Bone marrow aspirate smear
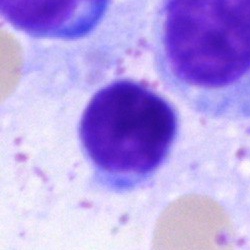
Cell — lymphocyte.